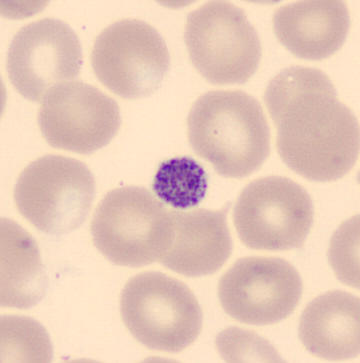
Peripheral blood smear showing a platelet.